Cell of interest centered in the field. Brightfield, 100× oil-immersion objective. Peripheral blood smear
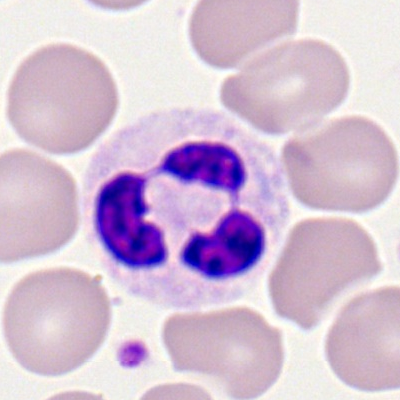Specimen: peripheral blood smear.
Cell type: segmented neutrophil.